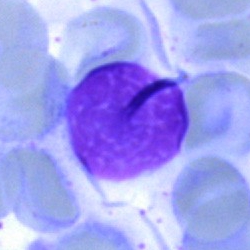

Classification = unidentifiable cell.